Bone marrow smear
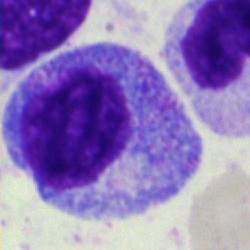 Morphological class = myelocyte.